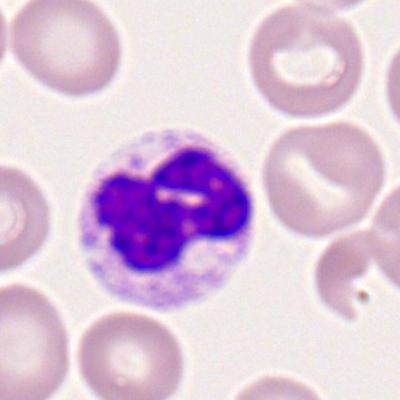 The cell type is polymorphonuclear neutrophil.